Bone marrow aspirate smear
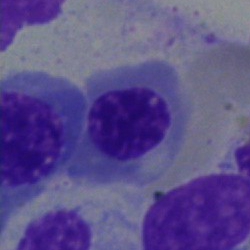

The classification is nucleated red cell.